Brightfield microscopy, 40× oil immersion; bone marrow aspirate smear:
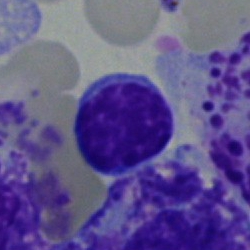 Q: What is the morphological classification of this cell?
A: Lymphocyte.